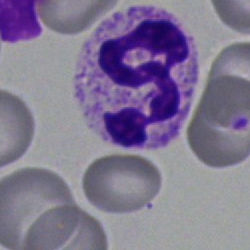Morphological class = neutrophil (segmented).